Bone marrow aspirate smear.
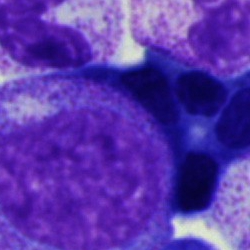
The cell type is progranulocyte.